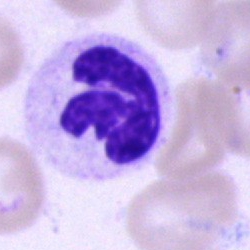
Cell type — polymorphonuclear neutrophil.